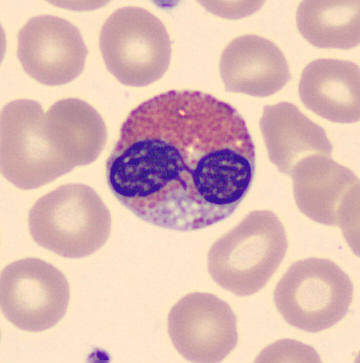

Q: What type of cell is this?
A: Eosinophilic granulocyte.
Image: Peripheral blood smear.